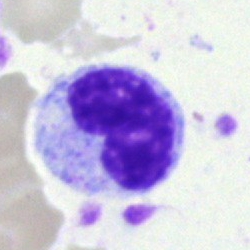 Morphological class = metamyelocyte.